Bone marrow smear:
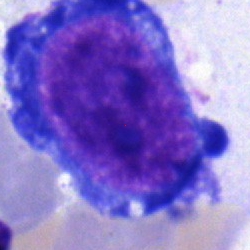 Pronormoblast.